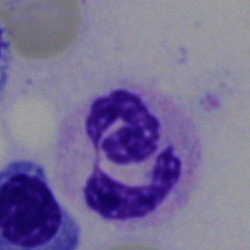

Bone marrow smear showing a neutrophil (segmented).